Bone marrow aspirate smear.
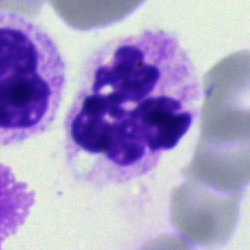

{"cell_type": "segmented neutrophil", "lineage": "myeloid"}